100× oil immersion · Romanowsky-type stain · peripheral blood film.
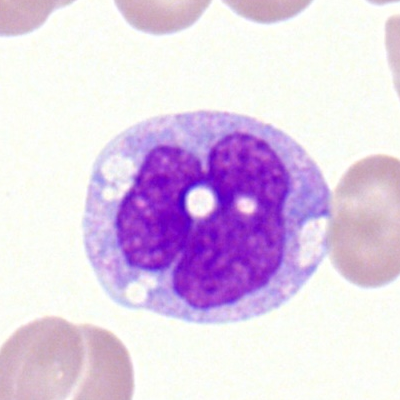

Cell = monocyte.